Bone marrow smear: 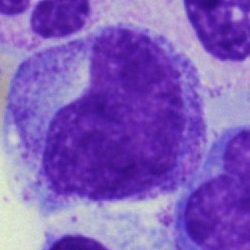Morphology consistent with a promyelocyte.